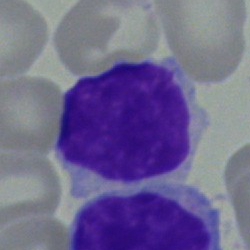

Bone marrow aspirate smear, cell at the center — lymphocyte.